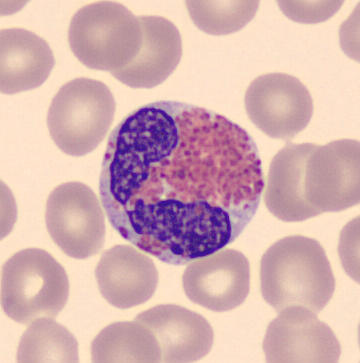Specimen: peripheral blood smear.
Classification: eosinophilic granulocyte.
Lineage: myeloid. Preparation: 360×363.